Bone marrow smear — 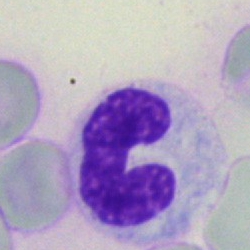 Impression → stab cell.